Bone marrow aspirate smear; MGG-stained
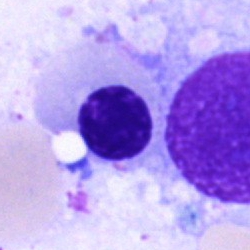 Morphology → nucleated red blood cell.